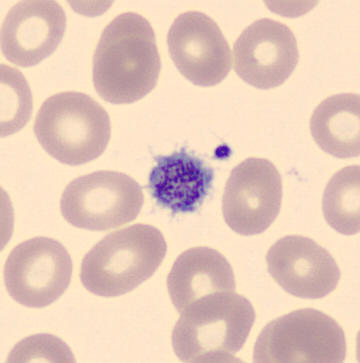 Morphology consistent with a thrombocyte.

Acquisition: Peripheral blood film.